Bone marrow aspirate smear.
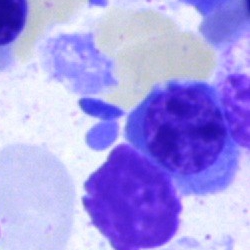

Morphology → erythroblast.